Bone marrow aspirate smear: 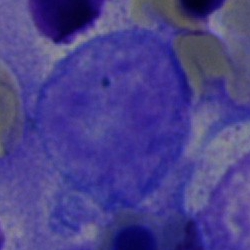

Cell at the center identified as a blast.